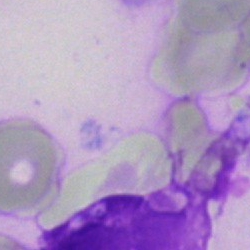

The cell shown is an artefact.